Bone marrow smear · Pappenheim-stained: 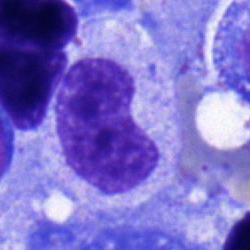 Q: What type of cell is this?
A: This is a metamyelocyte.